Bone marrow smear:
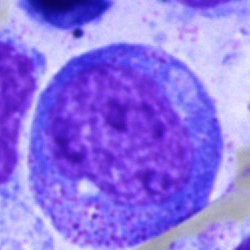
Showing a progranulocyte.